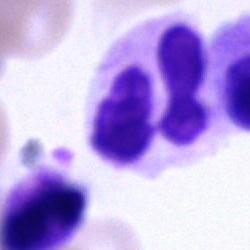Specimen: bone marrow aspirate smear.
Classification: polymorphonuclear neutrophil.
Lineage: myeloid.